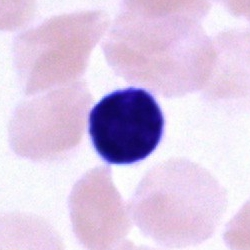The cell shown is a lymphocyte.